250×250; cropped around one cell; bone marrow smear.
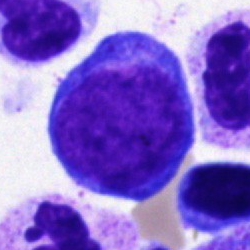Cell at the center identified as a proerythroblast.